Brightfield, 40× oil-immersion objective · 250 by 250 pixels · bone marrow smear:
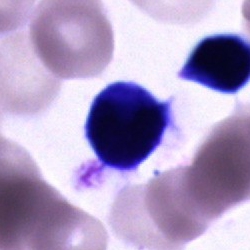Morphology consistent with an unidentifiable cell.